Bone marrow aspirate smear; 40× oil immersion: 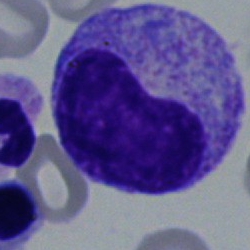Showing a metamyelocyte.